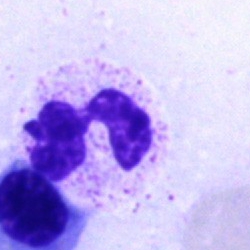
The cell shown is a polymorphonuclear neutrophil.